250×250 px · bone marrow smear
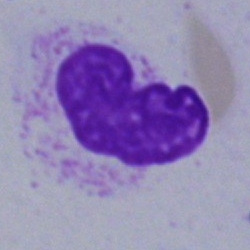

Showing an artefact.